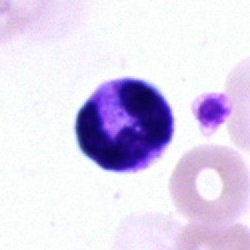 Classification — segmented neutrophil.